Peripheral blood film; 400×400.
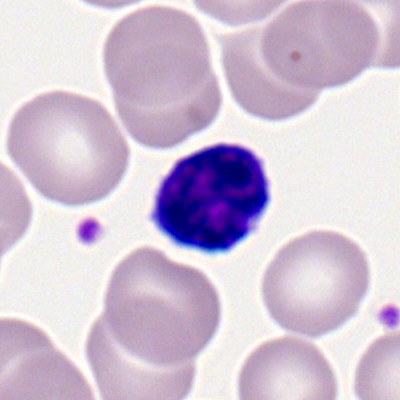

The cell shown is a lymphocyte.